Bone marrow aspirate smear — 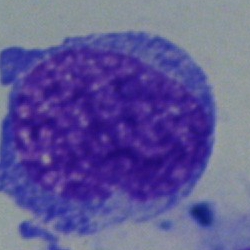Cell = blast cell.